Bone marrow aspirate smear. Brightfield, 40× oil-immersion objective:
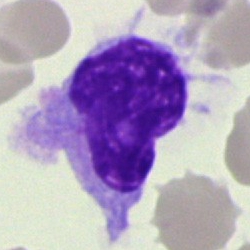 Cell at the center identified as an artifact.